May-Grünwald-Giemsa stain · cropped around one cell · bone marrow aspirate smear:
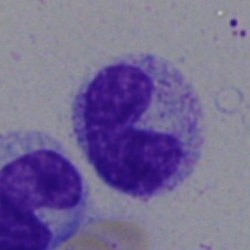Showing a segmented neutrophil.